400×400 px · peripheral blood smear — 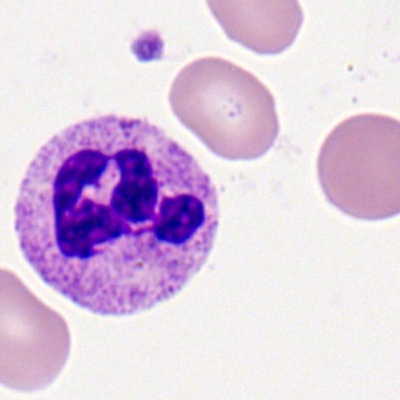 {"cell_type": "segmented neutrophil", "lineage": "myeloid"}